Bone marrow aspirate smear
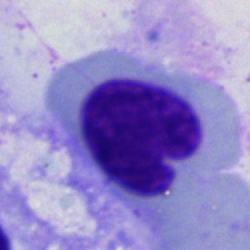
Q: What is shown here?
A: It is an erythroblast.